Bone marrow aspirate smear
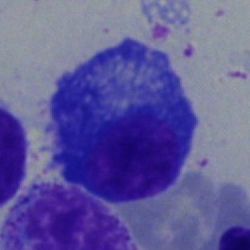 Specimen: bone marrow smear.
Morphological class: plasma cell.